Cell of interest centered in the field. Bone marrow aspirate smear — 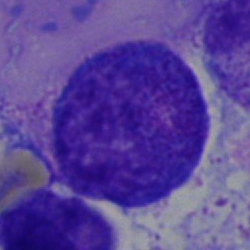

The morphological class is promyelocyte.